Bone marrow aspirate smear.
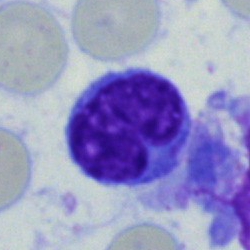Showing a lymphocyte.